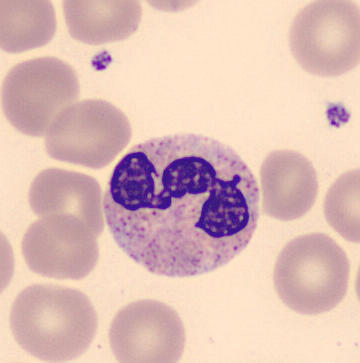The cell shown is a segmented neutrophil.
Acquisition: Cell of interest centered in the field; CellaVision DM96; peripheral blood film.